Pappenheim-stained · bone marrow smear: 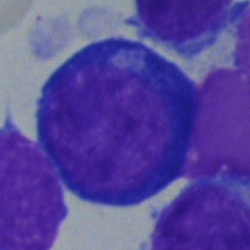
{"cell_type": "pronormoblast"}